Bone marrow smear — 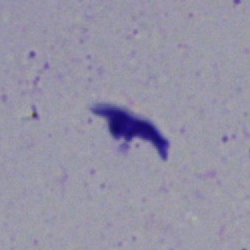
Cell = artifact.